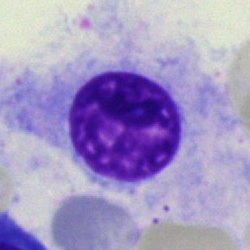Morphological class: artefact.